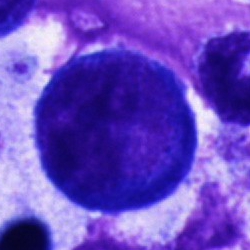Pronormoblast.